Bone marrow smear.
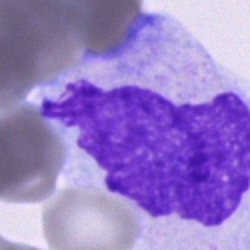Morphology → monocyte.